Bone marrow aspirate smear · cropped around one cell.
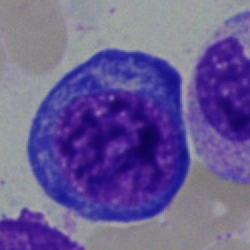
Nucleated red cell.